Bone marrow smear.
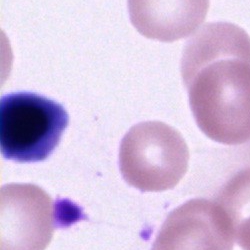 Morphological class = unidentifiable cell.